Single-cell crop · 250 by 250 pixels · bone marrow aspirate smear: 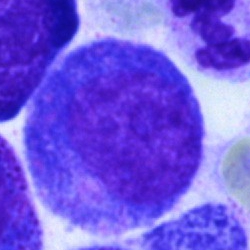 Q: What cell is this?
A: Progranulocyte.